Bone marrow aspirate smear: 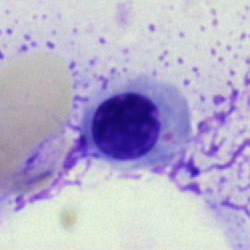
An erythroblast.